Romanowsky stain. Peripheral blood smear — 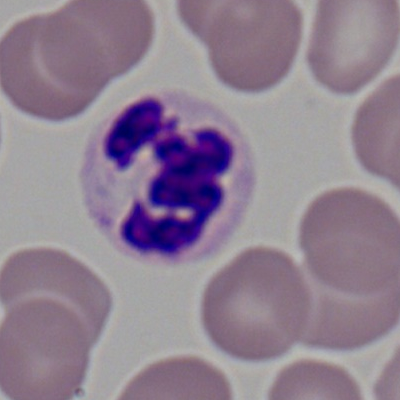

Classification — neutrophil (segmented).